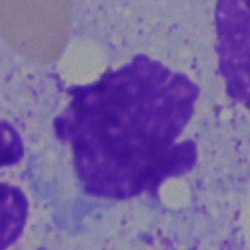Bone marrow smear showing an artifact.